Romanowsky stain · peripheral blood film
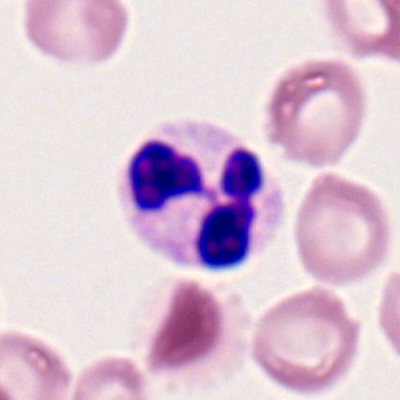

{"cell_type": "segmented neutrophil"}